Field centered on one cell; bone marrow smear
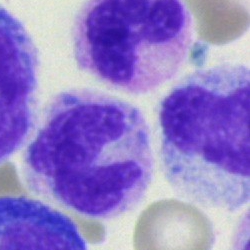 Morphology consistent with a monocyte.